Bone marrow smear:
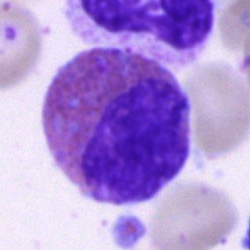 The cell type is eosinophil.